Bone marrow aspirate smear: 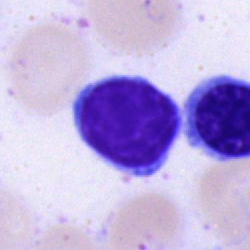

Impression — lymphocyte.